Bone marrow smear — 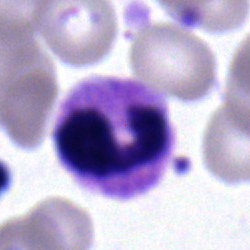 Q: What type of cell is this?
A: It is a polymorphonuclear neutrophil.